MGG-stained · brightfield microscopy, 40× oil immersion · bone marrow aspirate smear.
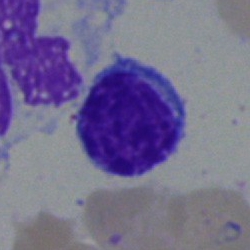 Cell at the center identified as a lymphocyte.